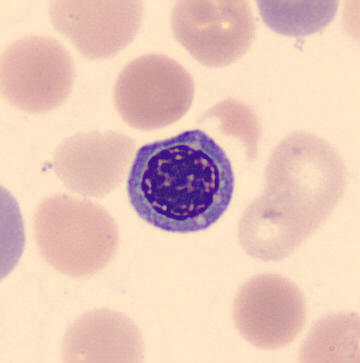

This is an erythroblast. Image: Peripheral blood smear.